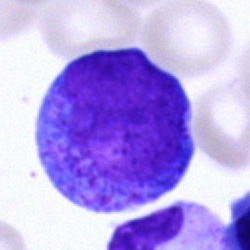The cell is promyelocyte.